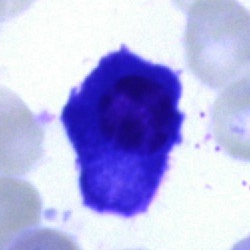
Q: What cell is this?
A: It is a plasmacyte.